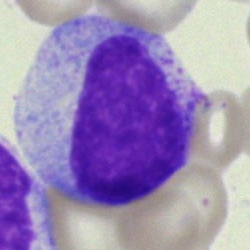Q: What type of cell is this?
A: It is a promyelocyte.